Bone marrow aspirate smear.
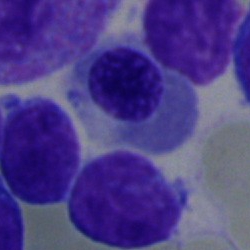Classification — erythroblast.